Bone marrow aspirate smear
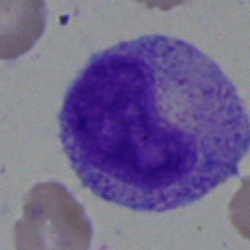Morphology consistent with a metamyelocyte.